100× oil immersion; peripheral blood film.
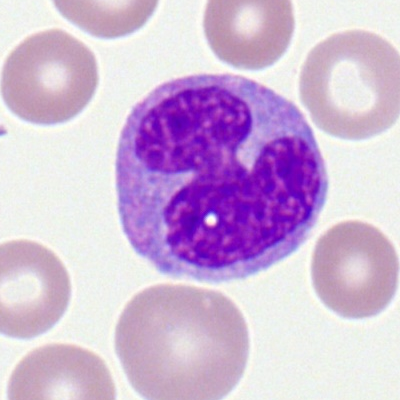 The cell type is monocyte.